Cropped around one cell; bone marrow smear.
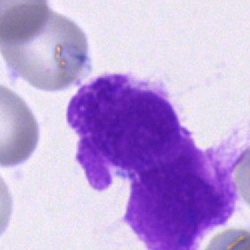 Cell type: artefact.